Bone marrow smear:
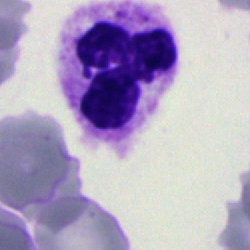 A segmented neutrophil.